100× objective, oil immersion · peripheral blood film:
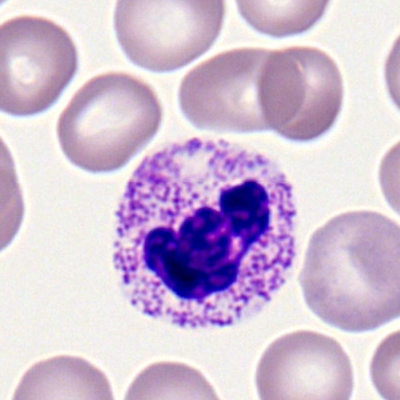

Showing a polymorphonuclear neutrophil.